Pappenheim-stained. Bone marrow aspirate smear. 250 by 250 pixels.
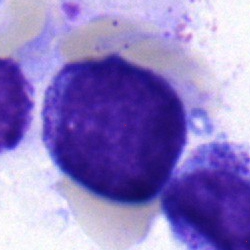
Blast cell.